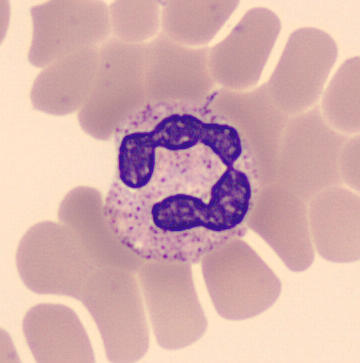

Acquisition: CellaVision DM96 digital cell image; peripheral blood film.
Morphological class — polymorphonuclear neutrophil.